Bone marrow aspirate smear; Pappenheim-stained; 40× objective, oil immersion — 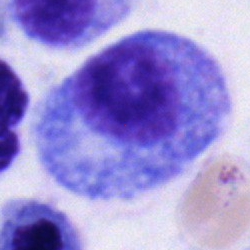 Q: What is shown here?
A: A progranulocyte.